Bone marrow aspirate smear.
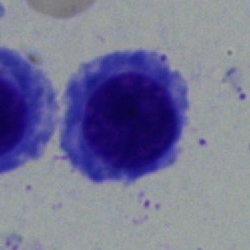
An erythroblast.